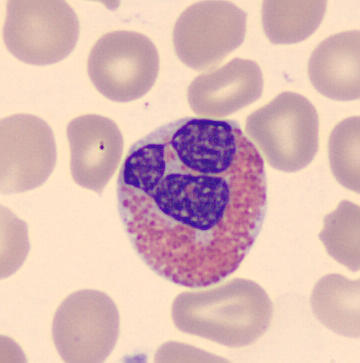Preparation: Peripheral blood film · single-cell crop · automated cell imaging (CellaVision DM96).

Q: What type of cell is this?
A: It is an eosinophilic granulocyte.